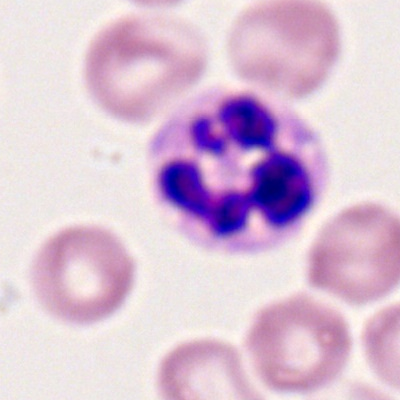

Single-cell crop from a peripheral blood smear: polymorphonuclear neutrophil.